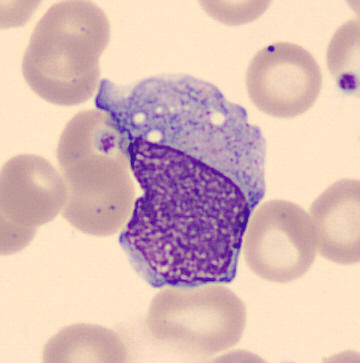Monocyte.
Image: Peripheral blood film.